Bone marrow aspirate smear — 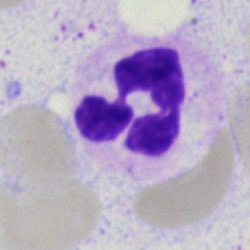

Polymorphonuclear neutrophil.